Bone marrow smear · 40× objective, oil immersion · MGG-stained
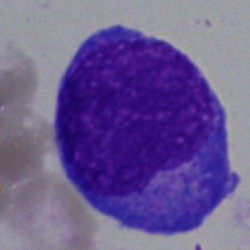

{"cell_type": "progranulocyte", "lineage": "myeloid"}